Bone marrow aspirate smear: 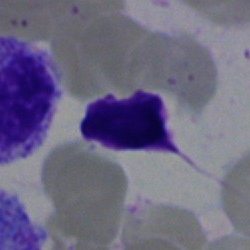
Q: What is shown here?
A: Artifact.